Bone marrow aspirate smear.
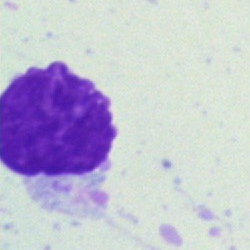

Cell type = artefact.